MGG-stained · bone marrow smear — 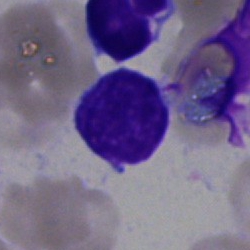

Q: What is the morphological classification of this cell?
A: Lymphocyte.